Cropped around one cell; bone marrow smear; 40× objective, oil immersion: 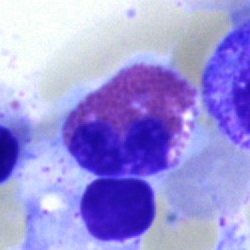Q: Which cell type is shown here?
A: An eosinophilic granulocyte.